40× oil immersion; bone marrow smear; May-Grünwald-Giemsa stain
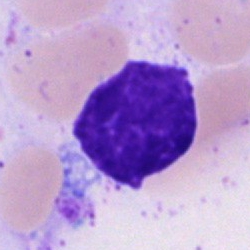 Specimen: bone marrow aspirate smear.
Cell: artifact.